Bone marrow aspirate smear.
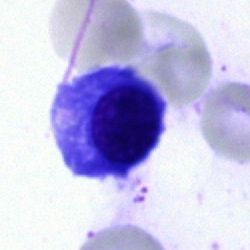

Morphology consistent with a plasma cell.